Bone marrow smear.
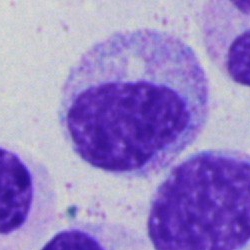
Myelocyte.